40× oil immersion; MGG-stained; bone marrow aspirate smear — 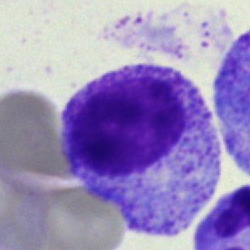Morphology — myelocyte.